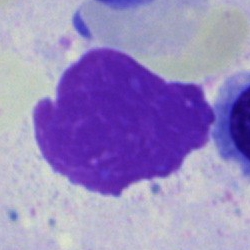
Specimen: bone marrow aspirate smear.
Cell: artifact.